40× objective, oil immersion; bone marrow aspirate smear.
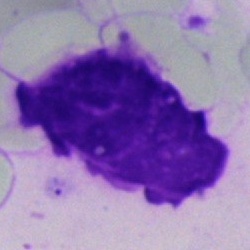Q: What is shown here?
A: An artefact.